Image size 250×250 · bone marrow aspirate smear — 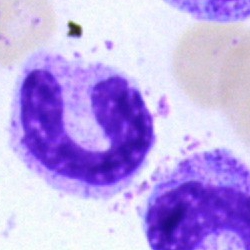 Specimen: bone marrow aspirate smear.
Cell type: polymorphonuclear neutrophil.
Lineage: myeloid.